Bone marrow aspirate smear.
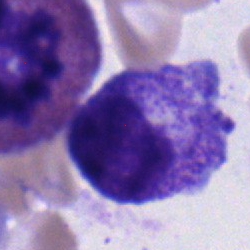
Cell — myelocyte.